Field centered on one cell. Bone marrow aspirate smear. Brightfield, 40× oil-immersion objective — 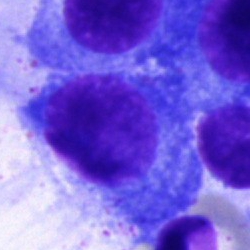

Morphology consistent with a plasmacyte.